Bone marrow aspirate smear — 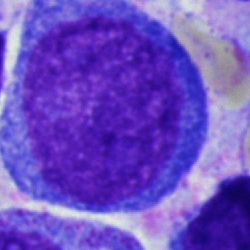

Specimen: bone marrow smear.
Classification: proerythroblast.